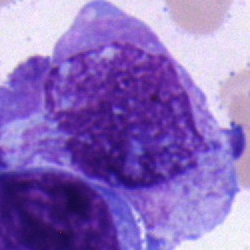The cell is blast cell.